Bone marrow smear; 250×250 px; Pappenheim-stained: 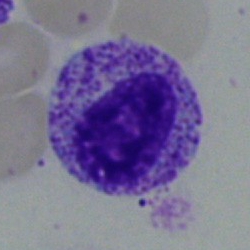 {"cell_type": "myelocyte", "lineage": "myeloid"}